Bone marrow aspirate smear · May-Grünwald-Giemsa stain · 40× objective, oil immersion.
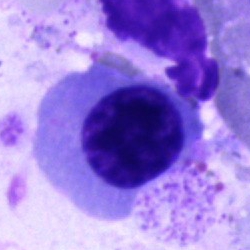 Specimen: bone marrow aspirate smear.
Morphological class: nucleated red blood cell.